Bone marrow smear — 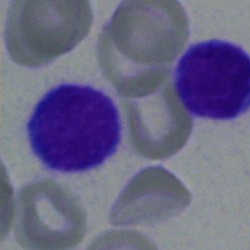
The cell is lymphocyte.